Bone marrow smear; Pappenheim-stained: 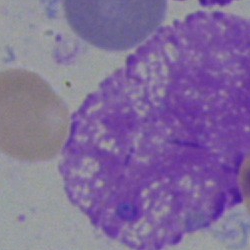
Specimen: bone marrow smear.
Classification: artifact.